Bone marrow aspirate smear.
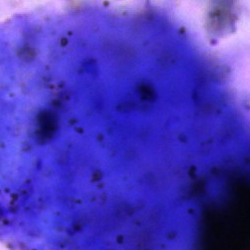
Q: What is shown here?
A: This is an artefact.